Bone marrow smear: 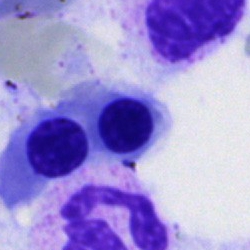

The cell shown is an erythroblast.